Bone marrow smear. Cropped around one cell. 40× objective, oil immersion:
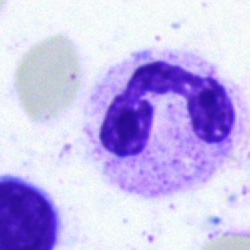

Cell at the center identified as a neutrophil (segmented).